Field centered on one cell · bone marrow smear
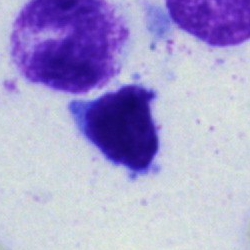

Cell = lymphocyte.